Peripheral blood smear:
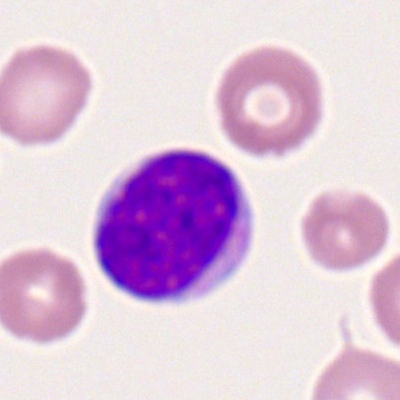Classification: typical lymphocyte.